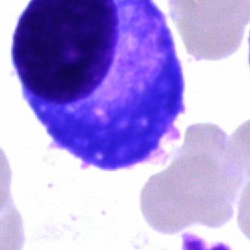

Single-cell crop from a bone marrow smear: plasmacyte.